Bone marrow aspirate smear
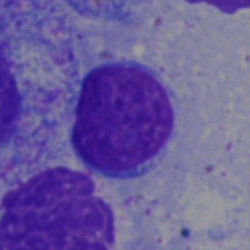
Specimen: bone marrow smear.
Cell type: lymphocyte.
Lineage: lymphoid.